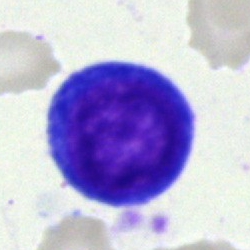
The cell shown is a promyelocyte.